Bone marrow aspirate smear:
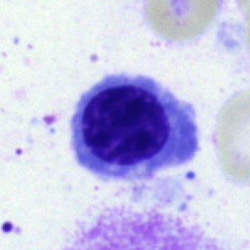
Classification = normoblast.